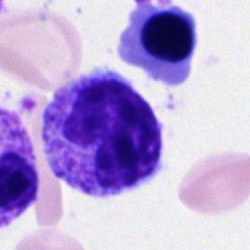 Q: What is shown here?
A: This is a metamyelocyte.